Bone marrow aspirate smear:
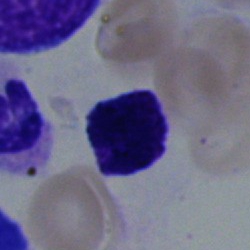

Lymphocyte.